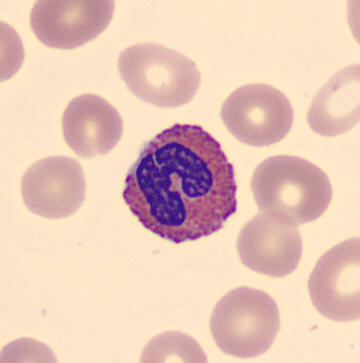 Preparation: Peripheral blood smear.
This is an eosinophilic granulocyte.